Cell of interest centered in the field; bone marrow smear; image size 250×250 — 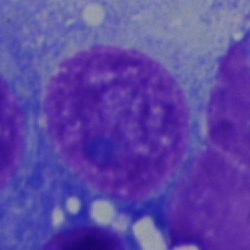
The cell is plasma cell.